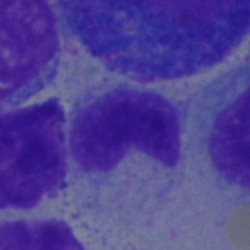 The morphological class is metamyelocyte.